Bone marrow smear: 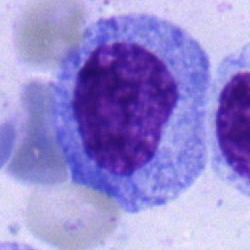 Myelocyte.